Brightfield microscopy, 40× oil immersion. 250 by 250 pixels. Bone marrow smear — 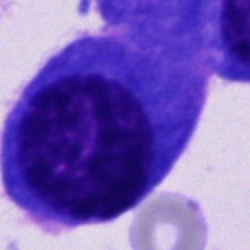Q: What is the morphological classification of this cell?
A: Other cell type.